May-Grünwald-Giemsa stain; bone marrow aspirate smear; 40× oil immersion: 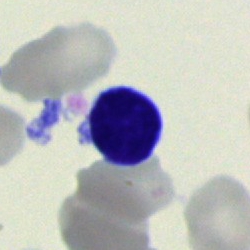
Q: What type of cell is this?
A: This is a lymphocyte.